Bone marrow smear.
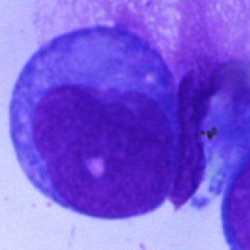

Morphology → blast.